100× oil immersion · peripheral blood film · 400 by 400 pixels: 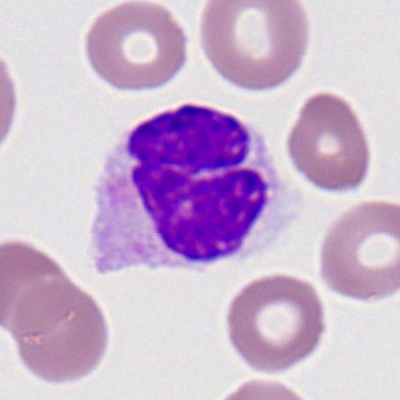 Cell type — segmented neutrophil.